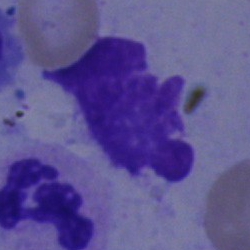
Classification = artifact.